May-Grünwald-Giemsa stain; cropped around one cell; bone marrow smear.
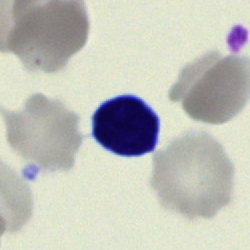 Morphology consistent with a lymphocyte.